Bone marrow smear. 250×250 px.
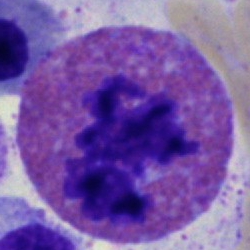
Q: Which cell type is shown here?
A: It is an eosinophilic granulocyte.